Peripheral blood smear · field centered on one cell
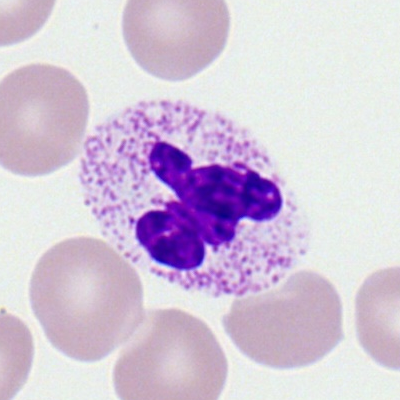
Specimen: peripheral blood film.
Classification: polymorphonuclear neutrophil.